Pappenheim-stained · 250×250 px · bone marrow smear — 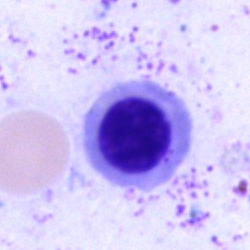 Q: Which cell type is shown here?
A: A normoblast.